Bone marrow aspirate smear:
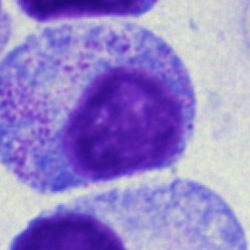 Q: What type of cell is this?
A: This is a promyelocyte.